250×250 · bone marrow aspirate smear
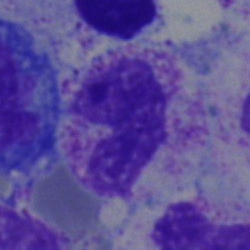Morphological class: metamyelocyte.